Bone marrow aspirate smear · MGG-stained: 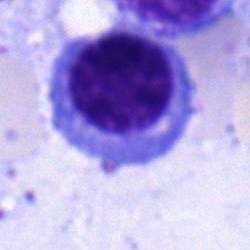

Classification = plasmacyte.